Cell of interest centered in the field · MGG-stained · bone marrow smear:
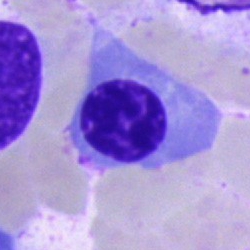Cell — erythroblast.